Bone marrow aspirate smear · 40× objective, oil immersion · May-Grünwald-Giemsa/Pappenheim stain:
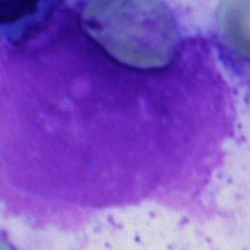
Artefact.